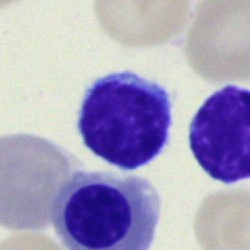
Q: What is the morphological classification of this cell?
A: Lymphocyte.